Single-cell crop. Peripheral blood film
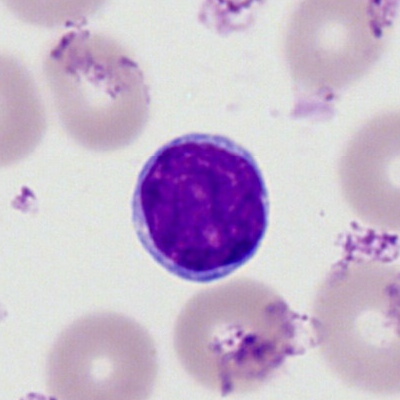 Typical lymphocyte.